Bone marrow aspirate smear: 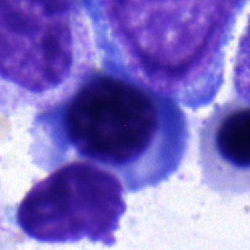Classification: nucleated red cell.